Bone marrow smear. May-Grünwald-Giemsa stain
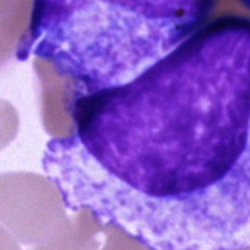 Q: Identify the cell.
A: This is a progranulocyte.